Bone marrow smear; May-Grünwald-Giemsa/Pappenheim stain — 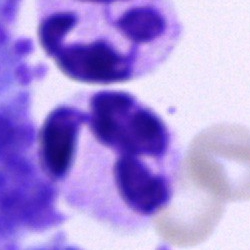Polymorphonuclear neutrophil.